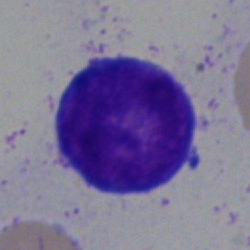

Morphology → blast.